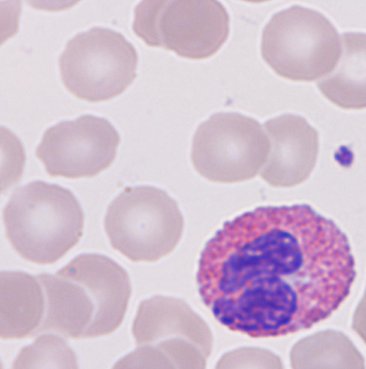 Showing an eosinophilic granulocyte.